Bone marrow aspirate smear:
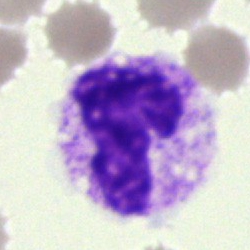The cell shown is a segmented neutrophil.